40× oil immersion · bone marrow smear
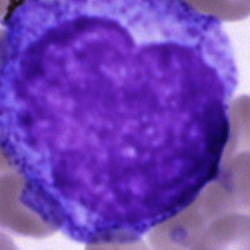 Morphology consistent with a progranulocyte.